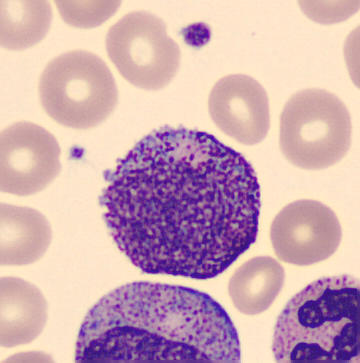
Acquisition: Peripheral blood smear; 360 by 363 pixels.
A promyelocyte.